Bone marrow smear · May-Grünwald-Giemsa/Pappenheim stain · image size 250×250:
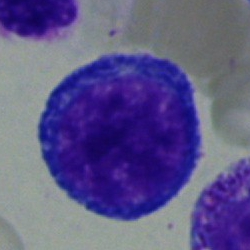
{"cell_type": "nucleated red cell", "lineage": "erythroid"}